Bone marrow aspirate smear
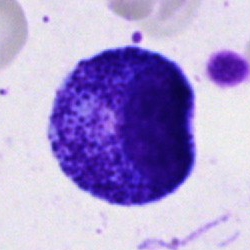 Classification — promyelocyte.